Bone marrow aspirate smear — 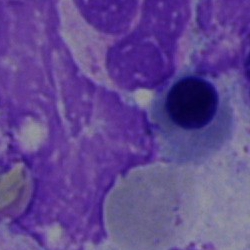The cell shown is an artefact.